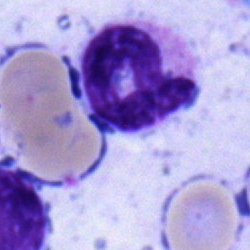Q: Which cell type is shown here?
A: It is a neutrophil (band).